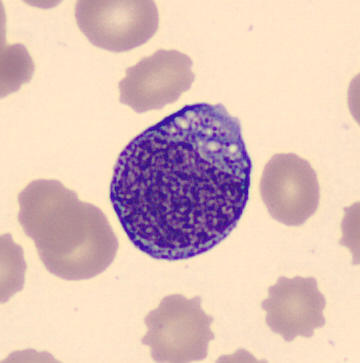

Preparation: Cropped around one cell. 360×363 px. Peripheral blood smear.
Impression → progranulocyte.